Bone marrow aspirate smear. 40× objective, oil immersion:
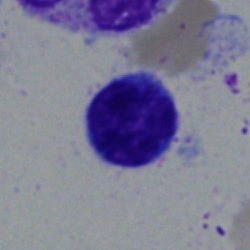
This is a lymphocyte.